Romanowsky-stained. Peripheral blood smear:
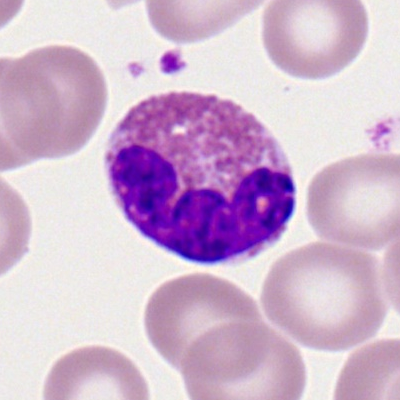

Morphology consistent with an eosinophil.